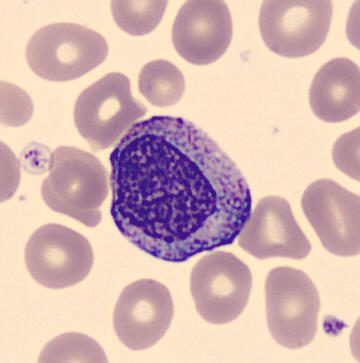Morphology consistent with a myelocyte.